Bone marrow aspirate smear:
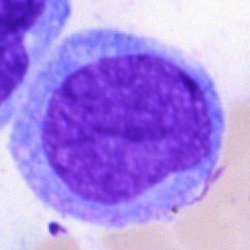 Morphology — blast.